Brightfield, 40× oil-immersion objective · bone marrow aspirate smear:
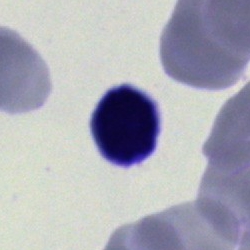Lymphocyte.